Bone marrow smear: 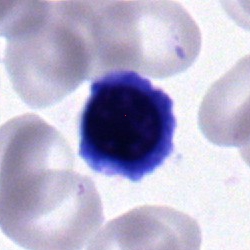
Morphological class — erythroblast.